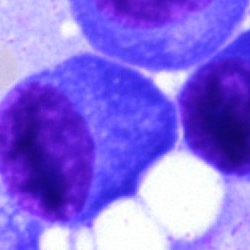
Cell at the center identified as a plasmacyte.